MGG-stained. Bone marrow aspirate smear. 250×250 — 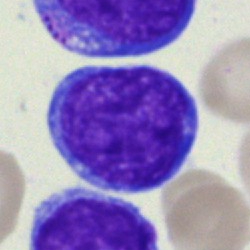 Blast.